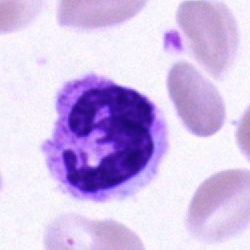
Morphological class — segmented neutrophil.